250×250; May-Grünwald-Giemsa stain; bone marrow smear:
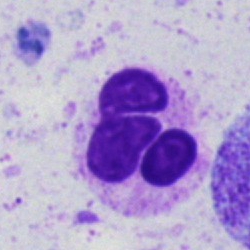

Cell type = neutrophil (segmented).